250 by 250 pixels. Bone marrow smear — 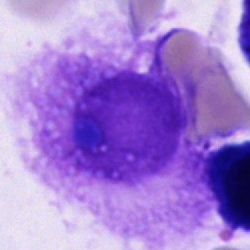
{"cell_type": "artefact"}